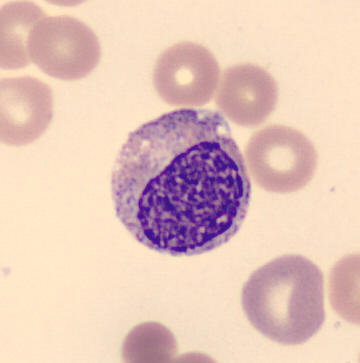
Classification: myelocyte.